Bone marrow aspirate smear: 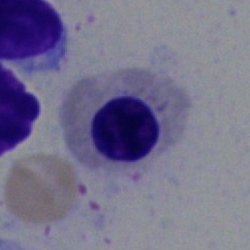 This is an erythroblast.